May-Grünwald-Giemsa/Pappenheim stain; bone marrow smear
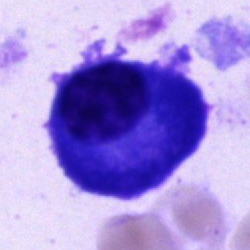Morphology consistent with a plasmacyte.